Pappenheim-stained · bone marrow smear.
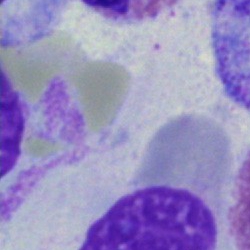Cell at the center identified as an artifact.